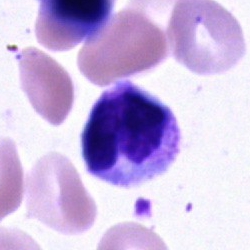Q: Identify the cell.
A: It is a segmented neutrophil.